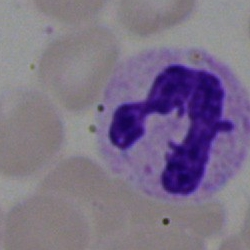Specimen: bone marrow smear.
Cell: polymorphonuclear neutrophil.
Lineage: myeloid.